Bone marrow aspirate smear: 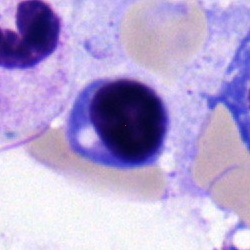Showing a plasmacyte.